Bone marrow aspirate smear:
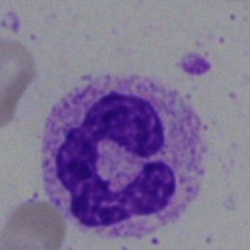

Specimen: bone marrow smear.
Cell: neutrophil (segmented).
Lineage: myeloid.